Bone marrow aspirate smear
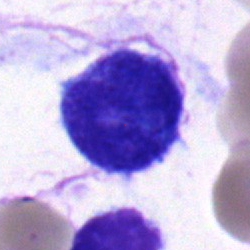
Showing a blast.